Bone marrow smear: 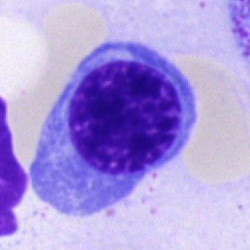 Q: What cell is this?
A: Erythroblast.